Bone marrow smear. 250×250
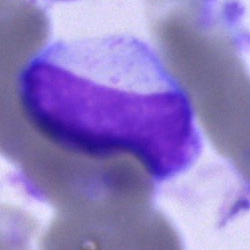
Morphology consistent with a lymphocyte.